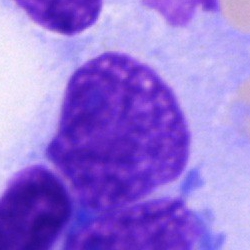

Classification = artefact.